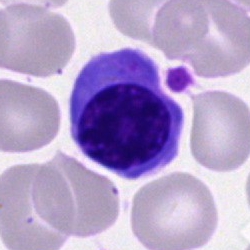
Q: Which cell type is shown here?
A: Nucleated red cell.